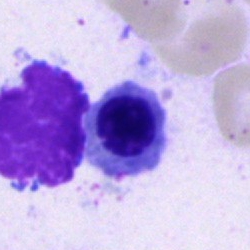
A nucleated red blood cell on a bone marrow smear.